Bone marrow aspirate smear; 250 by 250 pixels; cropped around one cell: 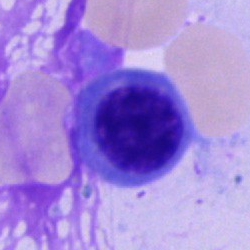 Q: What is the morphological classification of this cell?
A: It is an erythroblast.